Bone marrow smear; single-cell crop; 250 by 250 pixels: 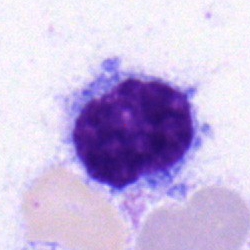 Specimen: bone marrow smear.
Cell type: lymphocyte.